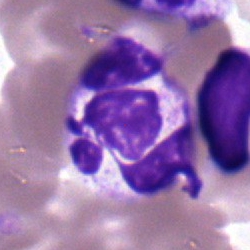
A neutrophil (segmented).